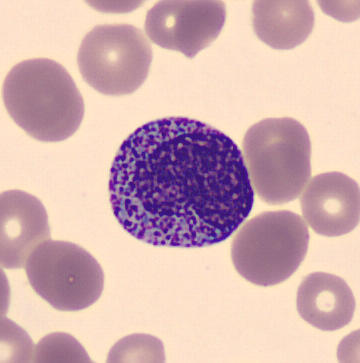

Identified as a promyelocyte.